Cropped around one cell · bone marrow smear
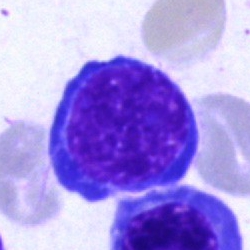
Showing a normoblast.